Bone marrow smear: 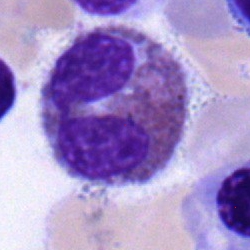The cell type is eosinophil.